Bone marrow aspirate smear
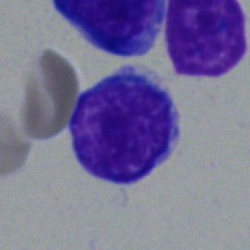
Specimen: bone marrow smear.
Cell: lymphocyte.
Lineage: lymphoid.